40× oil immersion. Bone marrow aspirate smear: 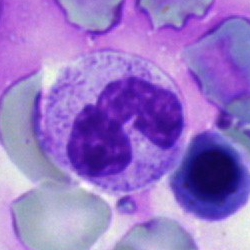
Cell type = polymorphonuclear neutrophil.